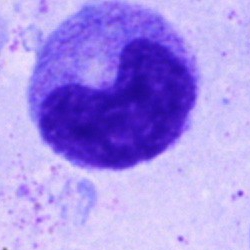

Specimen: bone marrow aspirate smear.
Classification: progranulocyte.